Bone marrow aspirate smear. Brightfield microscopy, 40× oil immersion.
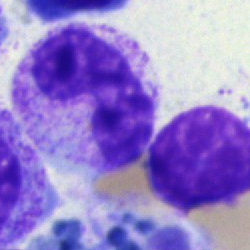Impression — stab cell.